Bone marrow smear.
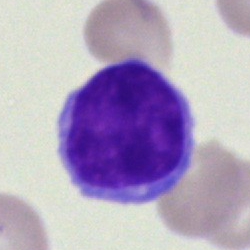
Morphological class = lymphocyte.